Bone marrow aspirate smear
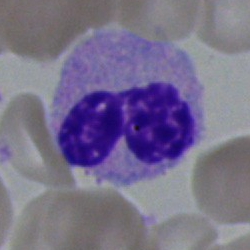

Q: Which cell type is shown here?
A: It is a neutrophil (segmented).